Peripheral blood film; 360 by 363 pixels — 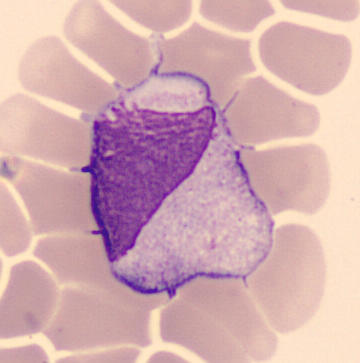 The cell shown is a monocyte.